Bone marrow smear — 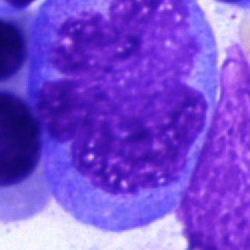 The morphological class is monocyte.